Bone marrow smear · brightfield microscopy, 40× oil immersion: 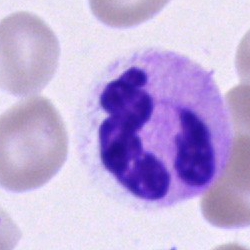 Morphological class = neutrophil (segmented).